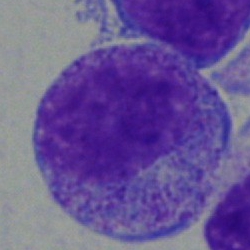Single-cell crop from a bone marrow smear: promyelocyte.